Cropped around one cell; bone marrow aspirate smear:
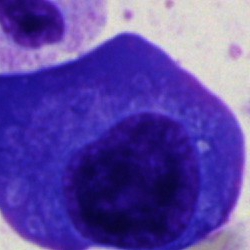
Morphology → plasma cell.